Bone marrow smear · Pappenheim-stained
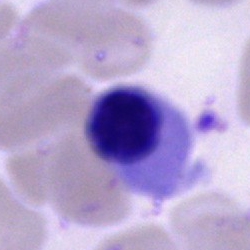Cell at the center identified as a normoblast.